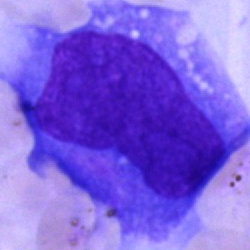
The classification is blast.